Bone marrow smear:
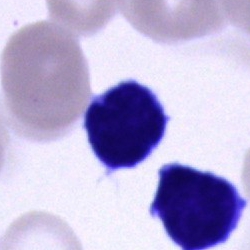

Q: What type of cell is this?
A: This is a lymphocyte.